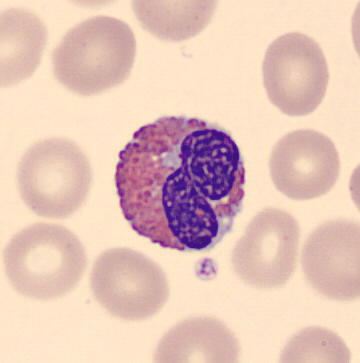 Morphological class = eosinophilic granulocyte.